Image size 250×250; May-Grünwald-Giemsa/Pappenheim stain; bone marrow aspirate smear.
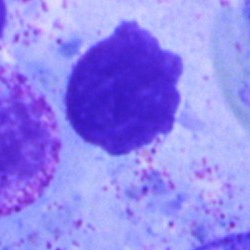 Impression — artefact.